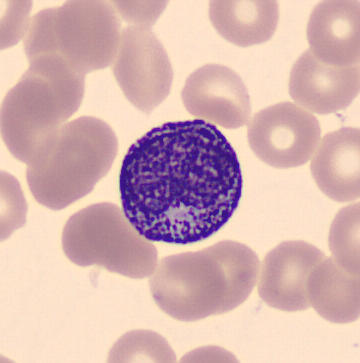

This is a myelocyte.